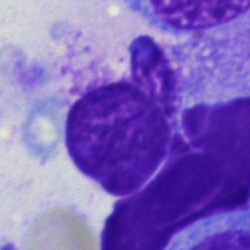The morphological class is artefact.